40× objective, oil immersion; bone marrow smear
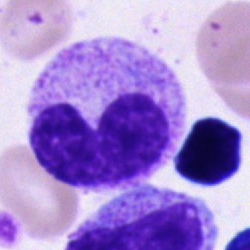

Showing a metamyelocyte.